Bone marrow aspirate smear. 250×250 px. Cell of interest centered in the field — 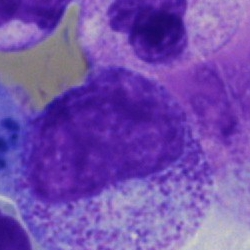

Morphology consistent with a progranulocyte.